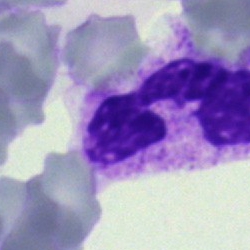 Cell: neutrophil (segmented).